Bone marrow smear: 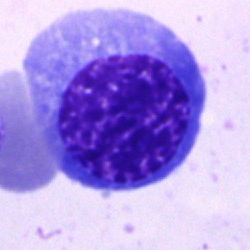

Cell = nucleated red blood cell.